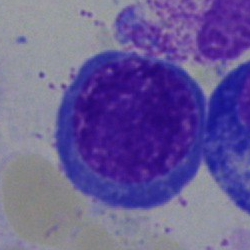 Cell at the center identified as an erythroblast.